Cell of interest centered in the field; peripheral blood film — 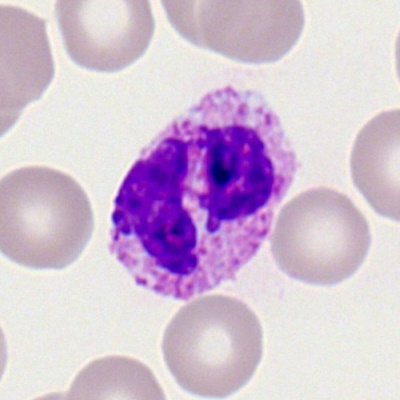 The cell shown is a basophil.